Bone marrow smear
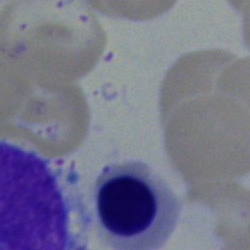
Specimen: bone marrow aspirate smear.
Cell: normoblast.
Lineage: erythroid.